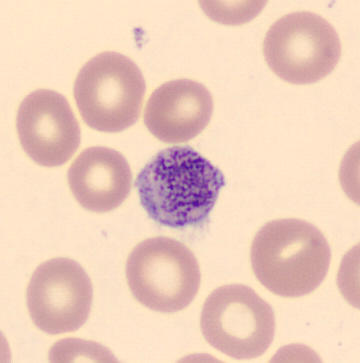
Q: What is shown here?
A: This is a platelet (thrombocyte).

Peripheral blood film; image size 360×363; CellaVision DM96.